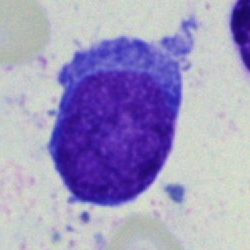

This is a blast.